40× oil immersion · bone marrow smear · field centered on one cell:
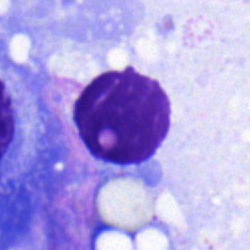 Classification: normoblast.